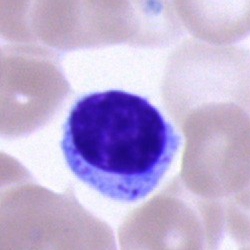
Bone marrow smear showing a lymphocyte.